Peripheral blood film.
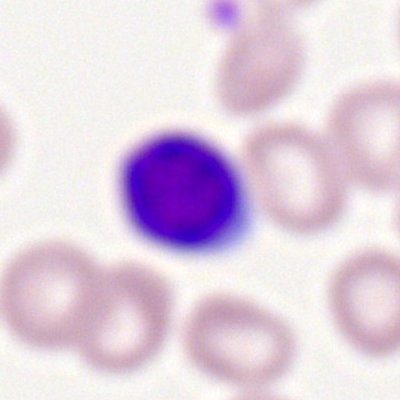
Q: Identify the cell.
A: This is a typical lymphocyte.